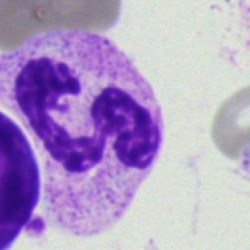Impression — segmented neutrophil.